Bone marrow aspirate smear. Brightfield microscopy, 40× oil immersion: 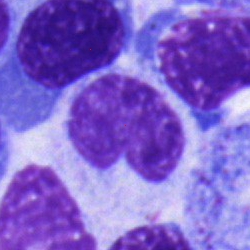

Morphology consistent with a metamyelocyte.